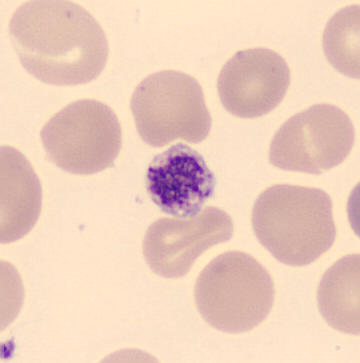 Peripheral blood smear · imaged on a CellaVision DM96 analyser.

This is a platelet.